Brightfield microscopy, 40× oil immersion · bone marrow aspirate smear
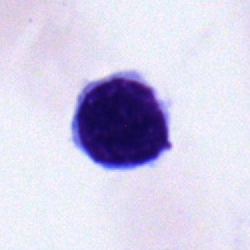

Cell at the center identified as a lymphocyte.